Bone marrow aspirate smear · 250×250:
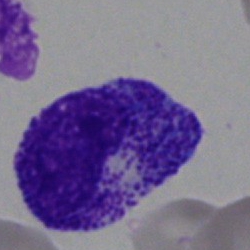

Q: What type of cell is this?
A: It is a progranulocyte.